Bone marrow smear.
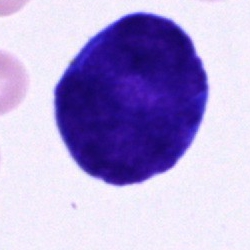
An unidentifiable cell.